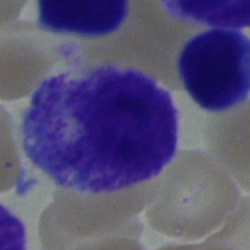
Specimen: bone marrow smear.
Classification: myelocyte.
Lineage: myeloid.